Bone marrow smear: 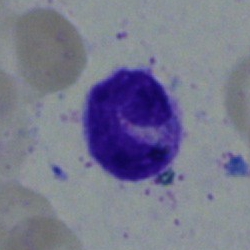 Cell at the center identified as a monocyte.